Bone marrow smear; 250×250: 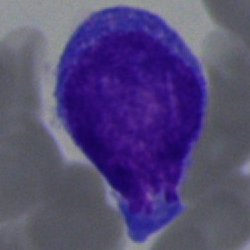
{"cell_type": "blast"}